Bone marrow smear.
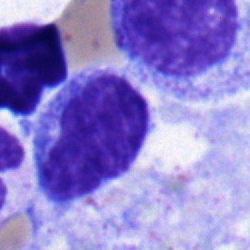
Morphology → monocyte.